Bone marrow smear; cell of interest centered in the field; May-Grünwald-Giemsa/Pappenheim stain: 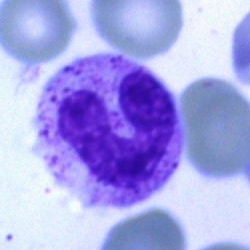

The cell shown is a band-form neutrophil.